Brightfield microscopy, 40× oil immersion · bone marrow aspirate smear: 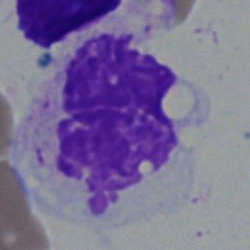Morphology consistent with a neutrophil (segmented).